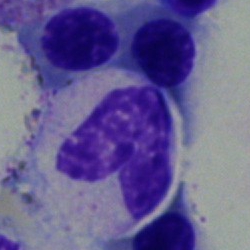

{"cell_type": "band neutrophil"}